MGG-stained · bone marrow aspirate smear: 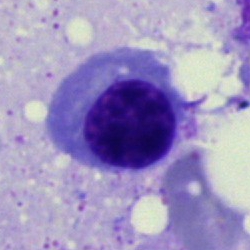

Showing an erythroblast.